Bone marrow smear: 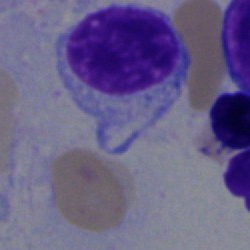

{"cell_type": "lymphocyte", "lineage": "lymphoid"}